Bone marrow aspirate smear · single-cell crop — 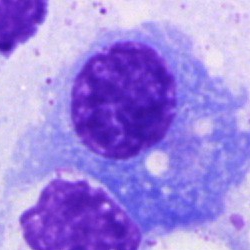 Q: Identify the cell.
A: It is a plasmacyte.